250 by 250 pixels; May-Grünwald-Giemsa/Pappenheim stain; bone marrow aspirate smear:
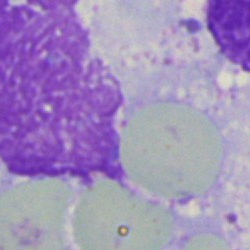

Cell at the center identified as an artefact.